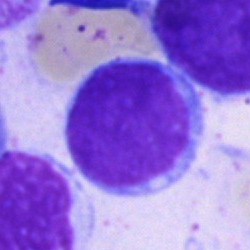
Q: What cell is this?
A: It is a blast.